Bone marrow aspirate smear
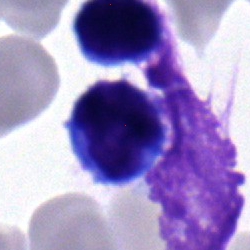
Lymphocyte.